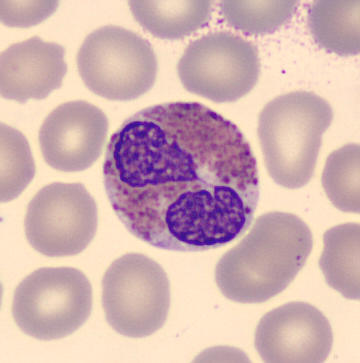 The cell is eosinophil. Preparation: Peripheral blood smear · CellaVision DM96 digital cell image · cropped around one cell.